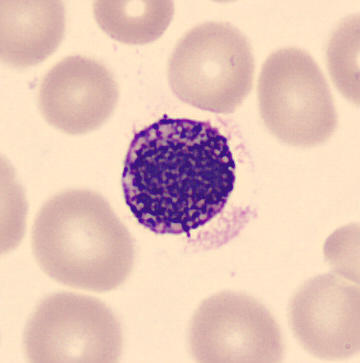 Classification = basophilic granulocyte.

Acquisition: Peripheral blood film; field centered on one cell.